Peripheral blood film.
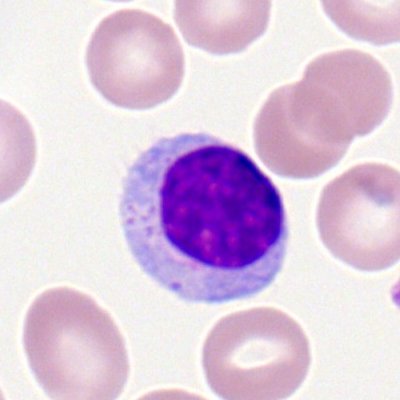Morphology — typical lymphocyte.